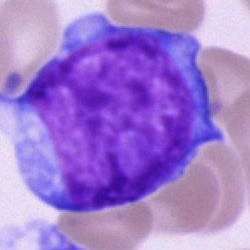
Q: Identify the cell.
A: Blast cell.